Bone marrow smear: 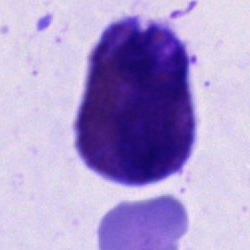 Cell type — eosinophil.